Peripheral blood smear
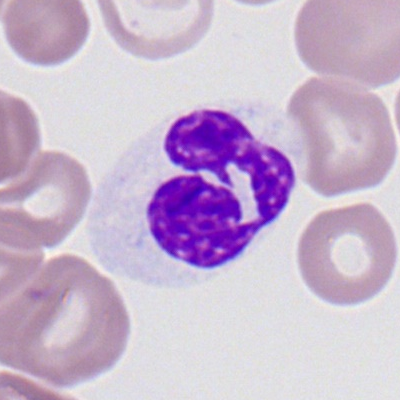 Polymorphonuclear neutrophil.